CellaVision DM96; peripheral blood smear: 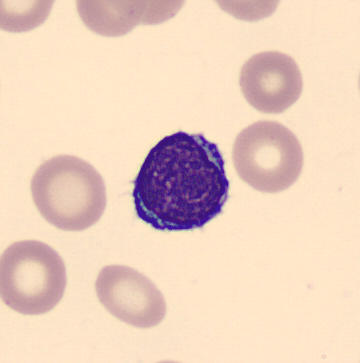
Morphology → lymphocyte.